Bone marrow aspirate smear.
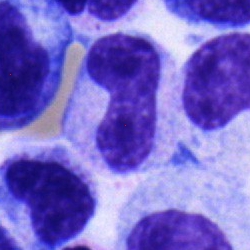
Impression → stab cell.